Bone marrow aspirate smear · single-cell crop.
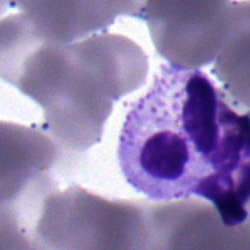

A segmented neutrophil.